MGG-stained. Bone marrow aspirate smear. Image size 250×250.
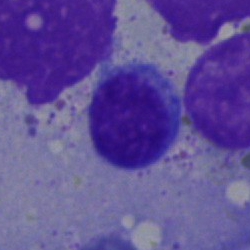 Cell at the center identified as a lymphocyte.